Bone marrow aspirate smear; Pappenheim-stained; 40× objective, oil immersion
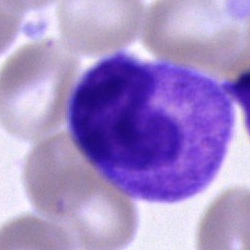

The cell shown is a metamyelocyte.